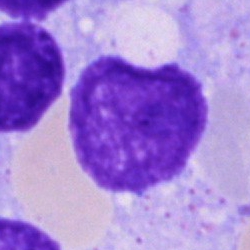
Specimen: bone marrow smear.
Morphological class: artifact.